Bone marrow smear; single-cell crop; brightfield, 40× oil-immersion objective — 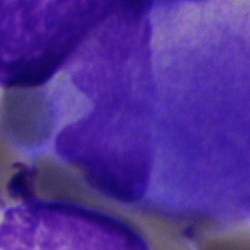Classification — artifact.